Bone marrow smear — 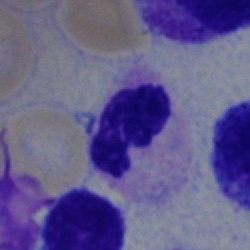
A neutrophil (segmented).